Bone marrow smear; 40× objective, oil immersion
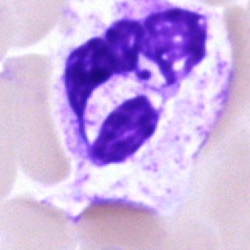Showing a polymorphonuclear neutrophil.